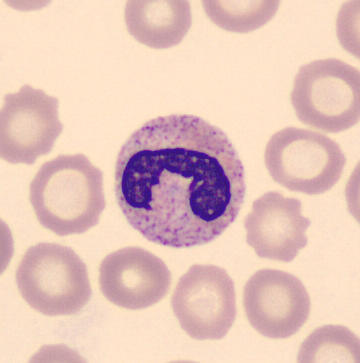
360 by 363 pixels; automated cell imaging (CellaVision DM96); peripheral blood film.

Cell at the center identified as a neutrophil (band).